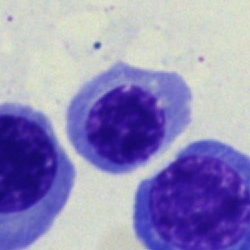
Classification = nucleated red blood cell.